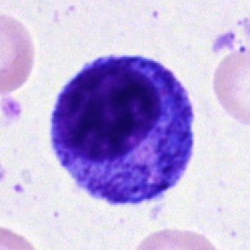 Cell — progranulocyte.